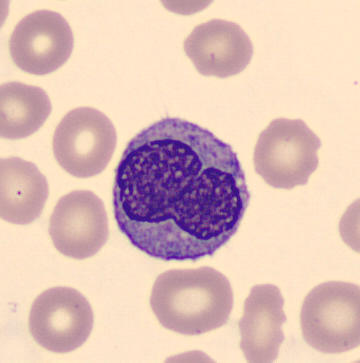Acquisition: Peripheral blood film. {"cell_type": "monocyte", "lineage": "myeloid"}